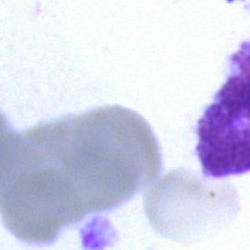
Single-cell crop from a bone marrow smear: artifact.